Bone marrow smear
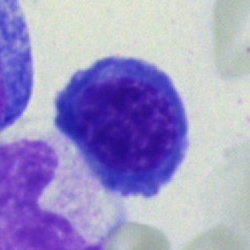
Classification: erythroblast.